May-Grünwald-Giemsa stain · bone marrow aspirate smear · image size 250×250
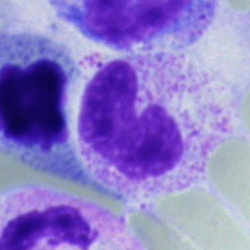

Cell = neutrophil (band).